Image size 250×250. Bone marrow smear
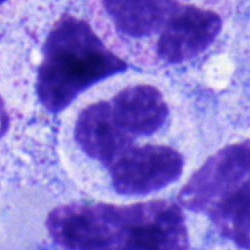The classification is band-form neutrophil.